Bone marrow smear — 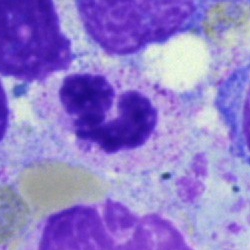

Specimen: bone marrow aspirate smear.
Morphological class: polymorphonuclear neutrophil.